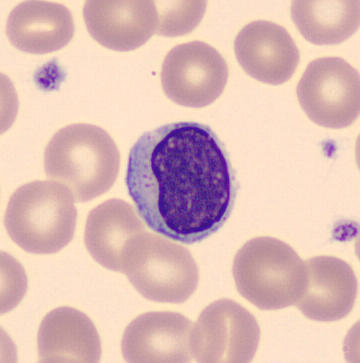 Specimen: peripheral blood film.
Cell: lymphocyte.
Lineage: lymphoid.